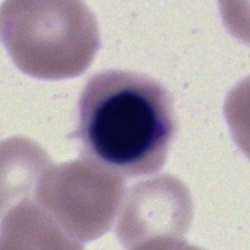 Morphological class — erythroblast.